Bone marrow smear · single-cell crop · brightfield, 40× oil-immersion objective
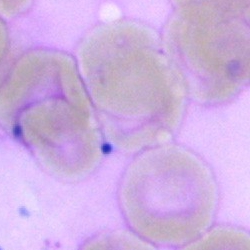

An artifact.